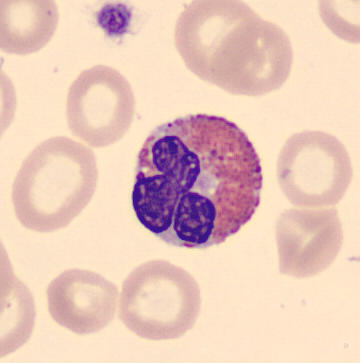

Eosinophil.

Preparation: CellaVision DM96 digital cell image · peripheral blood smear.